Bone marrow aspirate smear · brightfield microscopy, 40× oil immersion
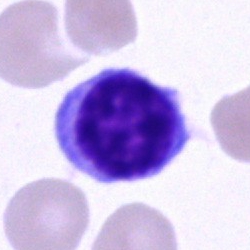 Morphological class: lymphocyte.